40× objective, oil immersion · bone marrow aspirate smear — 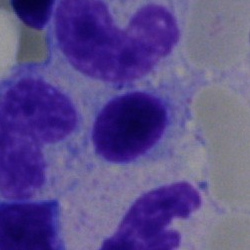Q: What is the morphological classification of this cell?
A: It is a lymphocyte.